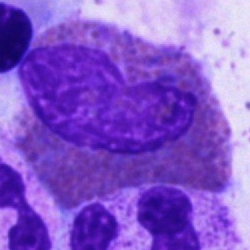 Morphological class: eosinophil.